Bone marrow smear:
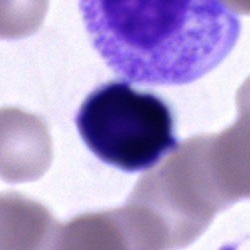 Q: Which cell type is shown here?
A: This is an unidentifiable cell.